Bone marrow aspirate smear · 250×250 px · field centered on one cell: 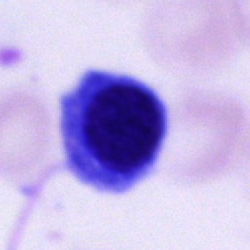An unidentifiable cell.